Bone marrow smear: 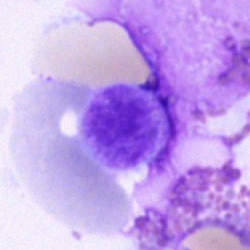 Impression — artefact.